Single-cell crop. Bone marrow smear. 250×250
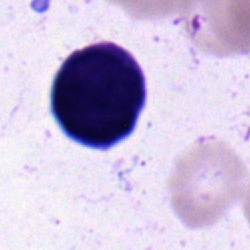

Impression — blast.